Bone marrow aspirate smear:
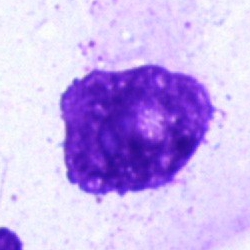This is an artefact.